40× objective, oil immersion. Bone marrow smear. Image size 250×250 — 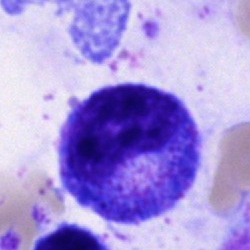
This is a promyelocyte.